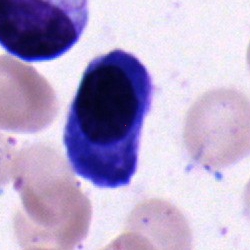 A nucleated red cell on a bone marrow smear.